CellaVision DM96 · peripheral blood film
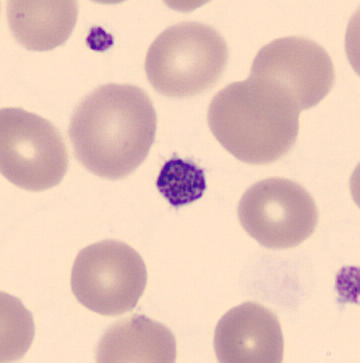
Showing a platelet (thrombocyte).